Bone marrow aspirate smear
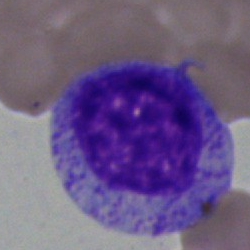

Morphology → myelocyte.